Pappenheim-stained. Bone marrow smear.
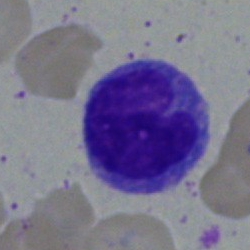
Specimen: bone marrow aspirate smear.
Classification: monocyte.